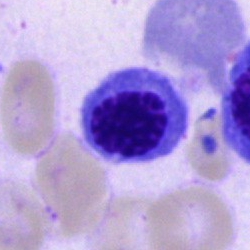A nucleated red cell on a bone marrow smear.